Bone marrow smear; May-Grünwald-Giemsa stain.
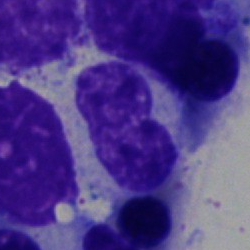

Morphology — band-form neutrophil.